Bone marrow aspirate smear:
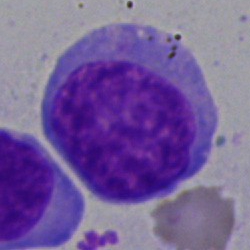
Specimen: bone marrow aspirate smear.
Cell: blast.